Bone marrow smear.
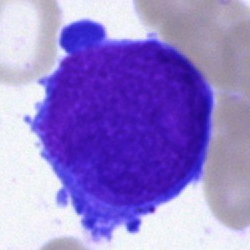Q: What is shown here?
A: Blast.